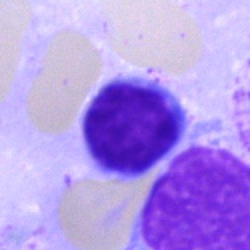Lymphocyte.